Bone marrow smear — 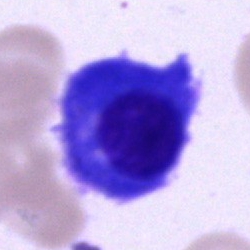Classification: plasma cell.